Pappenheim-stained; bone marrow aspirate smear:
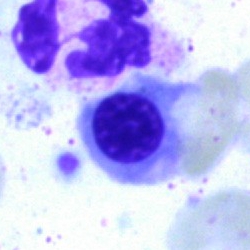 Morphological class = erythroblast.